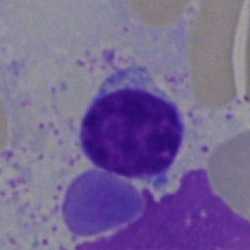

A lymphocyte.